Bone marrow smear.
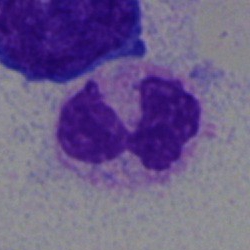 Q: What is the morphological classification of this cell?
A: A segmented neutrophil.